May-Grünwald-Giemsa stain · bone marrow smear
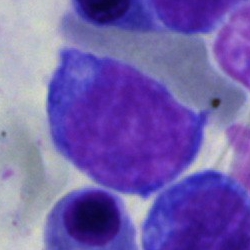 Q: What cell is this?
A: Pronormoblast.